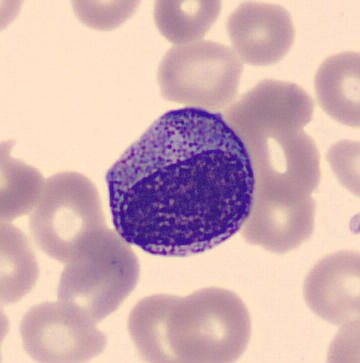
Peripheral blood smear showing a promyelocyte.